Bone marrow smear.
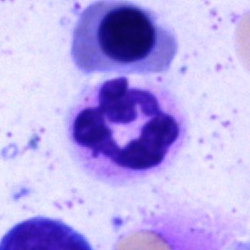
Specimen: bone marrow smear.
Cell type: polymorphonuclear neutrophil.
Lineage: myeloid.